Image size 250×250; bone marrow aspirate smear:
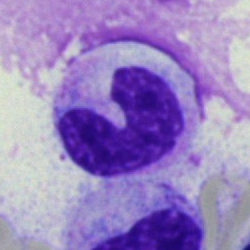

Classification — stab cell.